Bone marrow smear: 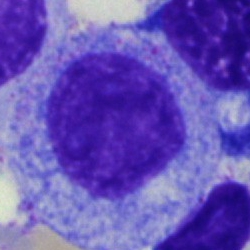Cell = progranulocyte.